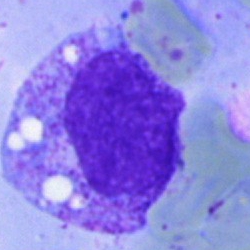Morphological class: myelocyte.